Bone marrow aspirate smear.
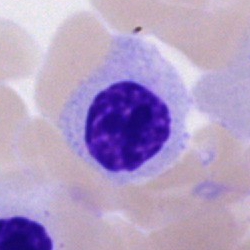

Cell = nucleated red blood cell.